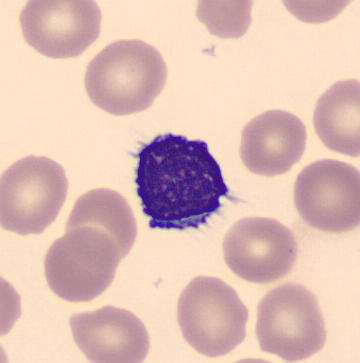

Image: Peripheral blood film. Classification: lymphocyte.